Bone marrow aspirate smear · field centered on one cell: 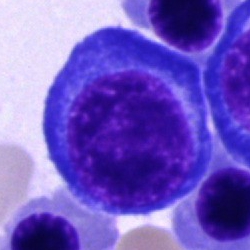Showing a proerythroblast.